250×250 px · bone marrow smear · field centered on one cell: 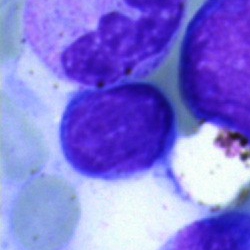
The cell type is lymphocyte.